Bone marrow aspirate smear — 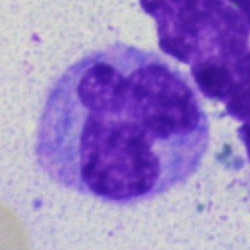 Cell at the center identified as a monocyte.